Bone marrow smear — 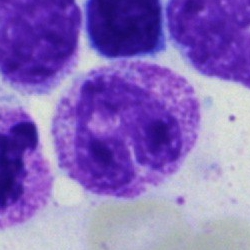 Morphology consistent with a band-form neutrophil.